100× objective, oil immersion · peripheral blood film
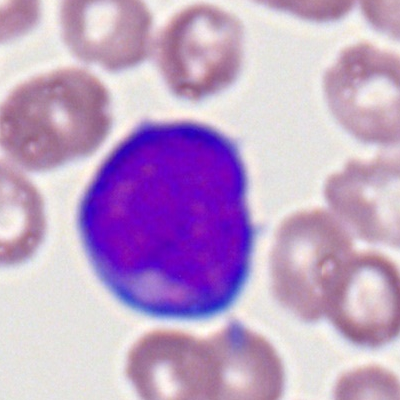Cell: myeloblast.